250×250; bone marrow aspirate smear
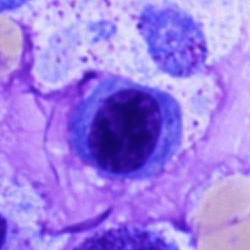
Q: Which cell type is shown here?
A: It is a nucleated red cell.